Bone marrow aspirate smear
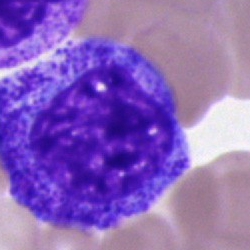

Q: Which cell type is shown here?
A: This is a progranulocyte.